Bone marrow aspirate smear · image size 250×250 · MGG-stained: 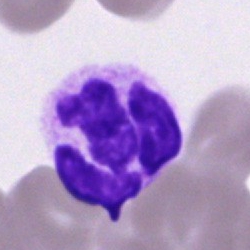
Specimen: bone marrow aspirate smear.
Morphological class: segmented neutrophil.
Lineage: myeloid.